Bone marrow smear.
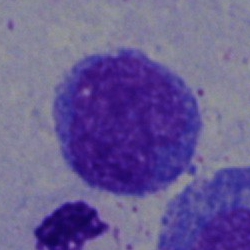
The cell shown is a monocyte.